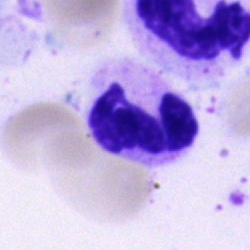

{"cell_type": "polymorphonuclear neutrophil", "lineage": "myeloid"}